May-Grünwald-Giemsa stain · bone marrow smear
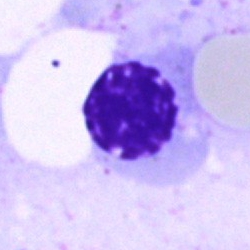Q: What cell is this?
A: This is a nucleated red cell.